400×400 px · peripheral blood smear: 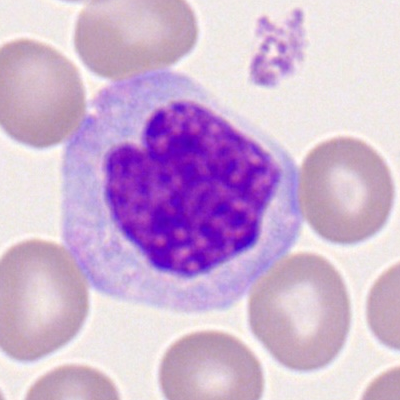
Specimen: peripheral blood smear.
Classification: monocyte.